Bone marrow smear — 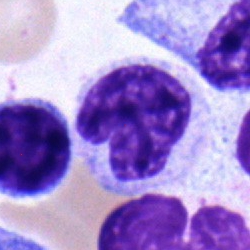

Cell at the center identified as a band-form neutrophil.